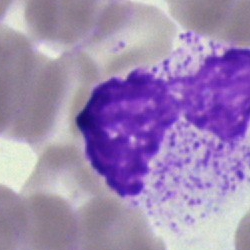

An artifact on a bone marrow smear.